Peripheral blood smear; field centered on one cell; Romanowsky-stained
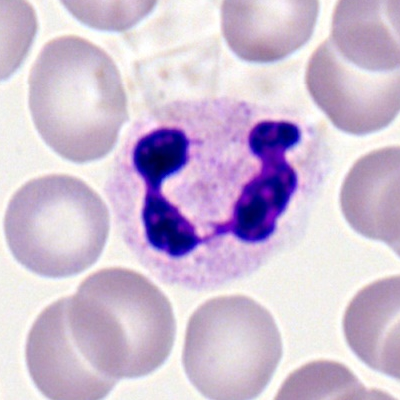 Specimen: peripheral blood film.
Morphological class: segmented neutrophil.